250×250 px · bone marrow aspirate smear:
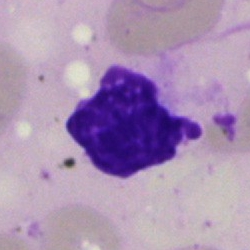
The classification is artifact.